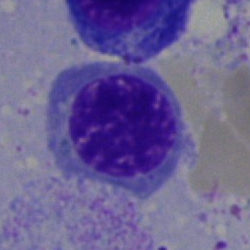 The cell shown is a normoblast.